Bone marrow smear.
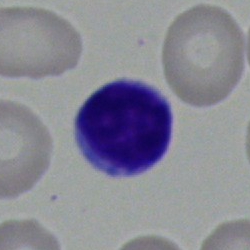This is a lymphocyte.